Cropped around one cell. 250 by 250 pixels. Bone marrow aspirate smear — 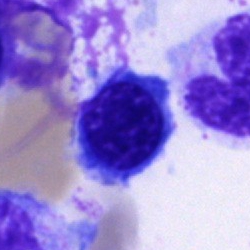Q: What cell is this?
A: This is an erythroblast.